Brightfield, 40× oil-immersion objective · bone marrow smear
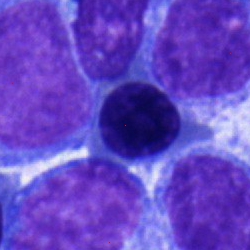 The cell is nucleated red cell.